250×250 px · cell of interest centered in the field · bone marrow smear:
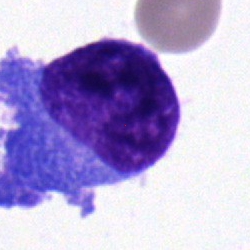

Classification — plasmacyte.